Brightfield microscopy, 40× oil immersion; bone marrow smear — 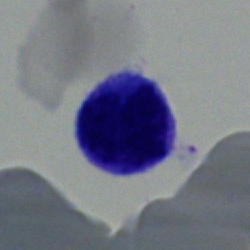
Cell at the center identified as a lymphocyte.